Bone marrow aspirate smear — 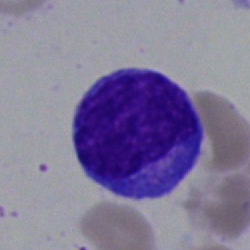Q: Identify the cell.
A: This is a lymphocyte.